Bone marrow smear. Single-cell crop. May-Grünwald-Giemsa/Pappenheim stain
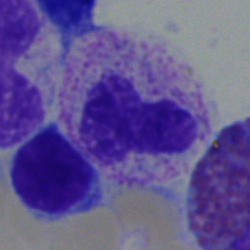Morphological class: neutrophil (band).